Bone marrow aspirate smear; Pappenheim-stained:
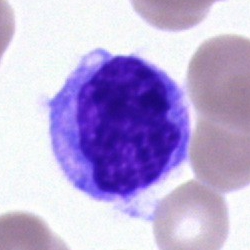 Monocyte.